Bone marrow aspirate smear · 40× oil immersion:
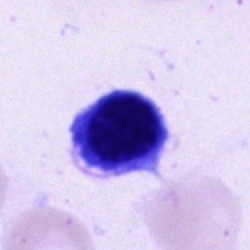
Morphology consistent with a nucleated red blood cell.